Bone marrow aspirate smear · May-Grünwald-Giemsa/Pappenheim stain.
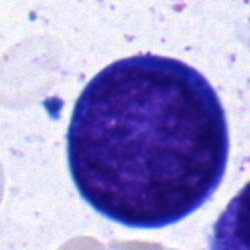 This is a pronormoblast.